Pappenheim-stained · bone marrow smear:
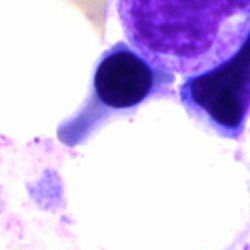 Impression → nucleated red blood cell.